Bone marrow aspirate smear
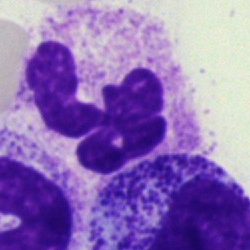Morphology consistent with a polymorphonuclear neutrophil.